Bone marrow aspirate smear · single-cell crop:
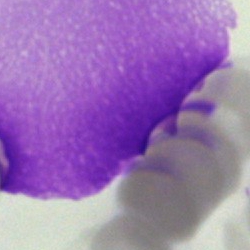

Classification — artifact.